Bone marrow aspirate smear. Cropped around one cell. 250×250 px
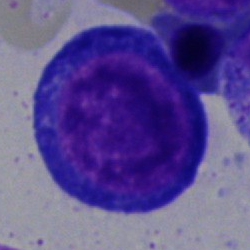Q: Identify the cell.
A: Pronormoblast.